250×250 · bone marrow aspirate smear.
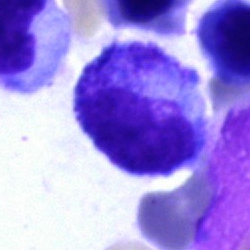 The morphological class is promyelocyte.